Bone marrow aspirate smear — 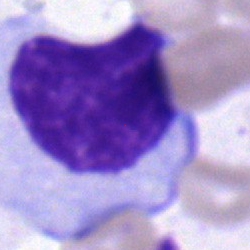 Cell type: myelocyte.